Bone marrow smear.
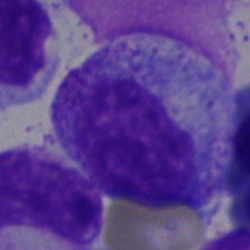
Cell type = progranulocyte.